Bone marrow aspirate smear — 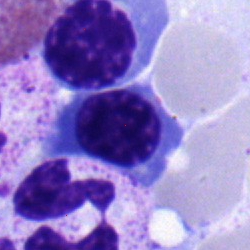
Impression → nucleated red cell.